Bone marrow aspirate smear; 250 by 250 pixels.
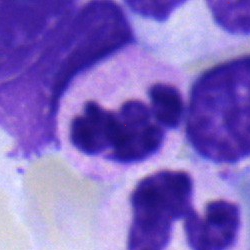

{"cell_type": "segmented neutrophil"}